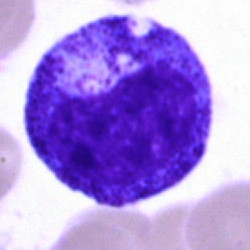

Showing a progranulocyte.